Bone marrow aspirate smear: 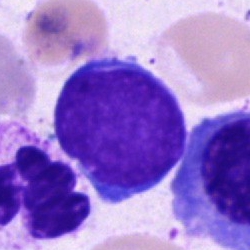 Morphological class: blast.